Bone marrow aspirate smear. Field centered on one cell. 250 by 250 pixels: 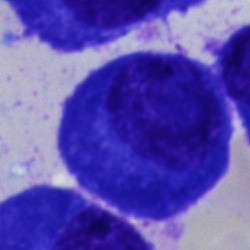 Impression → plasmacyte.